Bone marrow aspirate smear.
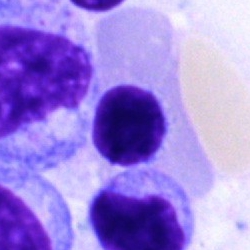 Q: What type of cell is this?
A: An erythroblast.